Bone marrow aspirate smear:
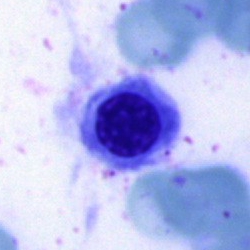Classification — nucleated red blood cell.